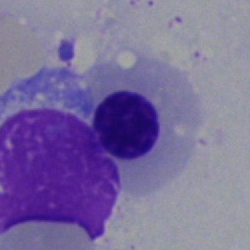

Single-cell crop from a bone marrow smear: normoblast.